Bone marrow aspirate smear.
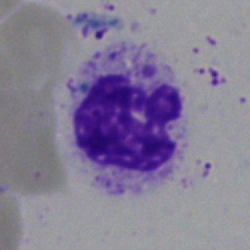Specimen: bone marrow aspirate smear.
Morphological class: polymorphonuclear neutrophil.